Brightfield, 40× oil-immersion objective; bone marrow aspirate smear:
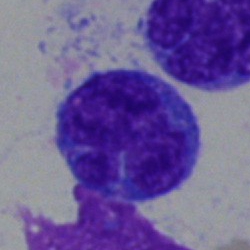Cell — monocyte.